Cell of interest centered in the field. Bone marrow aspirate smear. 250 by 250 pixels: 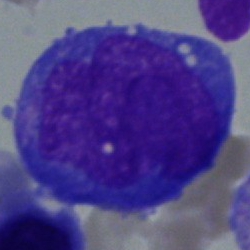 Cell: blast.